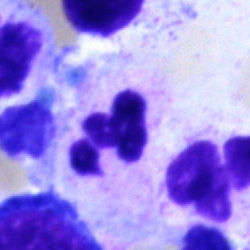Classification = polymorphonuclear neutrophil.